Bone marrow smear. Image size 250×250:
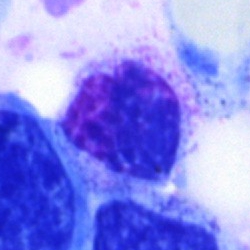 Morphological class — artifact.